Bone marrow aspirate smear:
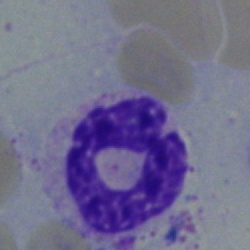This is a segmented neutrophil.